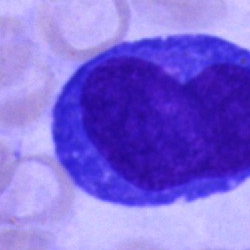 Bone marrow aspirate smear, cell at the center — blast.